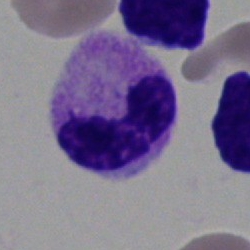

The cell is band neutrophil.